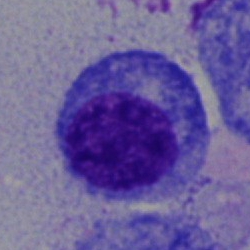Q: What is shown here?
A: It is a promyelocyte.